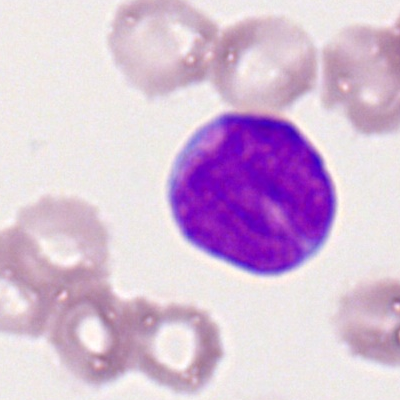 Morphology — myeloblast.